250 by 250 pixels; bone marrow aspirate smear.
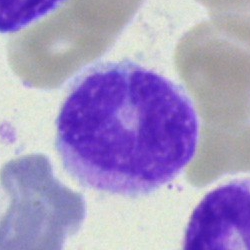Q: What cell is this?
A: Monocyte.